40× oil immersion. Bone marrow aspirate smear — 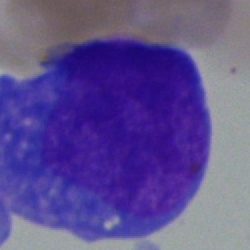
The classification is blast.